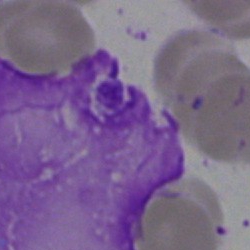

An artifact.